Bone marrow smear; cropped around one cell
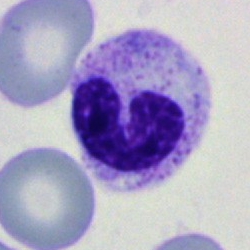 Cell: stab cell.